Bone marrow aspirate smear; field centered on one cell; 40× oil immersion.
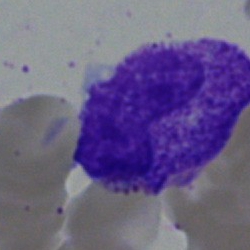 Classification — metamyelocyte.